Peripheral blood film
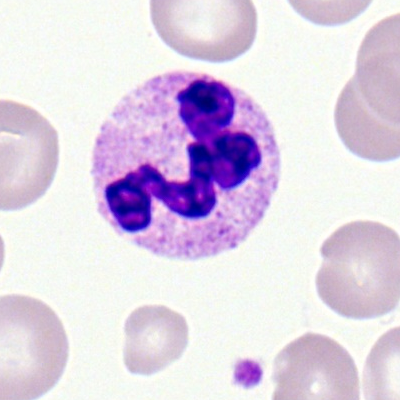Morphological class — segmented neutrophil.